Bone marrow aspirate smear; 250×250 px:
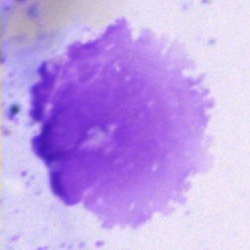An artifact.